Bone marrow smear
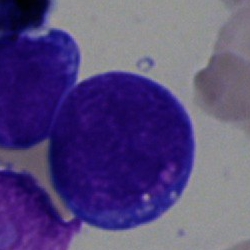Q: Identify the cell.
A: This is a blast.